Bone marrow smear:
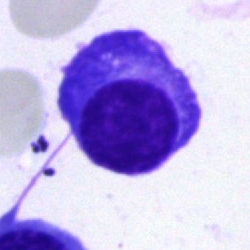Morphology consistent with a plasma cell.